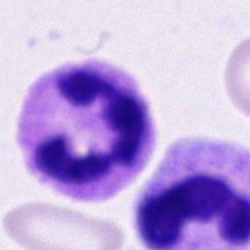 The classification is segmented neutrophil.